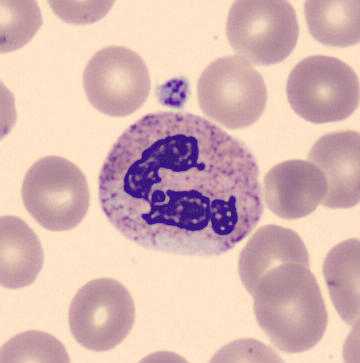
Cell = segmented neutrophil.